Bone marrow smear
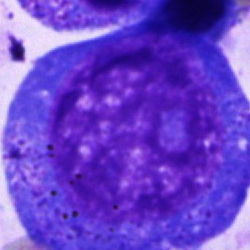

Morphological class: progranulocyte.